Bone marrow smear: 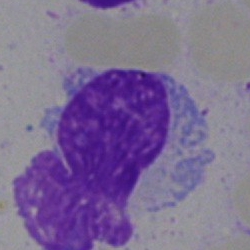 Cell = artifact.